Bone marrow aspirate smear: 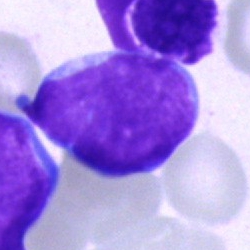The cell shown is a blast.